Bone marrow aspirate smear — 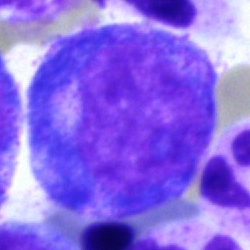
This is a progranulocyte.